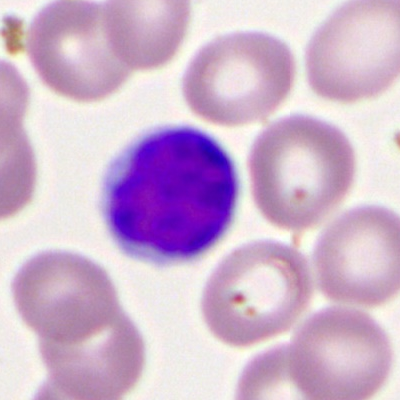

Q: Identify the cell.
A: Lymphocyte.